Bone marrow smear:
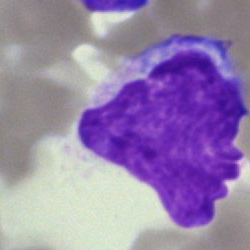

The cell type is blast cell.